Bone marrow smear:
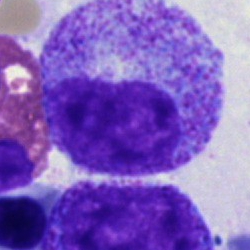 Impression — myelocyte.